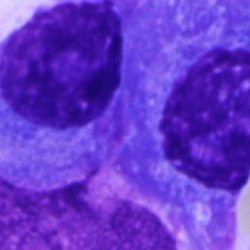The cell is plasmacyte.